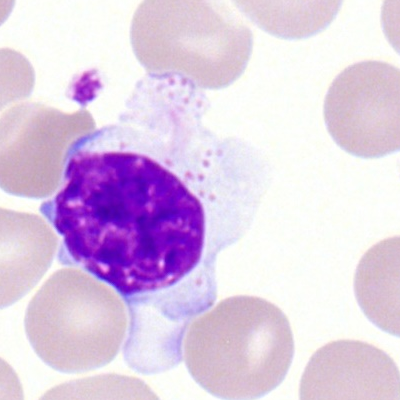Morphological class = lymphocyte.